Image size 250×250; bone marrow smear; field centered on one cell.
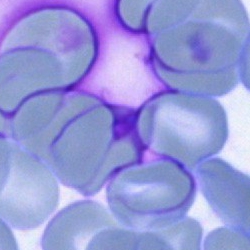 The cell shown is an artefact.